250×250 px · bone marrow smear
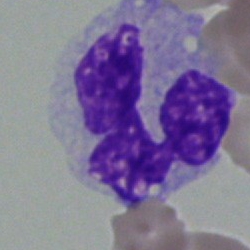

Morphological class = monocyte.